Bone marrow smear
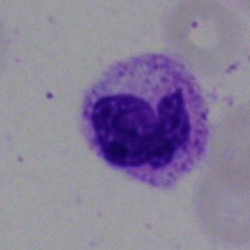Specimen: bone marrow aspirate smear.
Cell: neutrophil (segmented).
Lineage: myeloid.